Bone marrow aspirate smear:
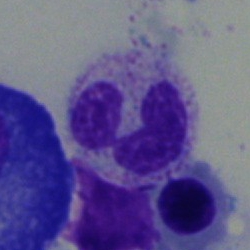
Q: Identify the cell.
A: This is a polymorphonuclear neutrophil.